Field centered on one cell; bone marrow aspirate smear:
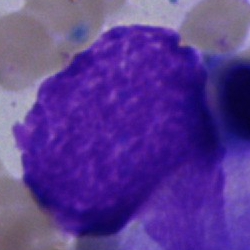 Classification — artefact.